Peripheral blood smear
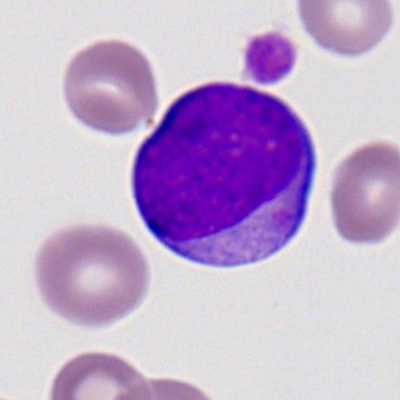Cell type: myeloid blast.